Bone marrow smear — 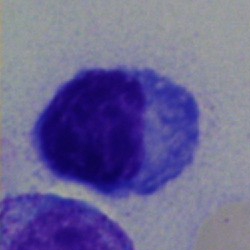

A plasmacyte.